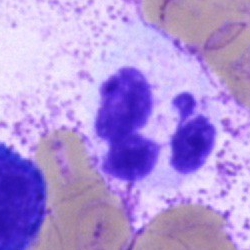Specimen: bone marrow aspirate smear.
Morphological class: segmented neutrophil.
Lineage: myeloid.